Bone marrow aspirate smear. 40× objective, oil immersion:
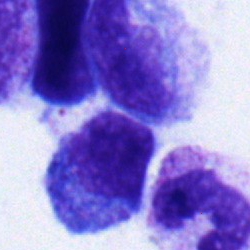Cell = monocyte.